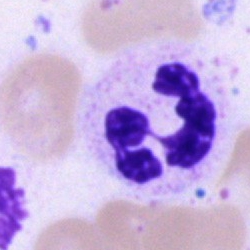 Specimen: bone marrow aspirate smear.
Cell: polymorphonuclear neutrophil.